Field centered on one cell; bone marrow smear; Pappenheim-stained:
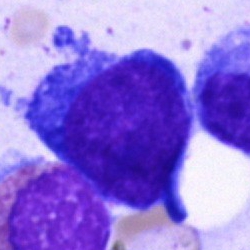 Morphological class — proerythroblast.